Bone marrow smear: 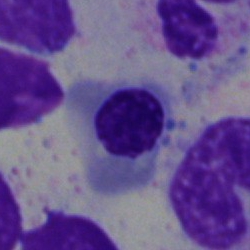

Morphology → normoblast.